Bone marrow smear · Pappenheim-stained: 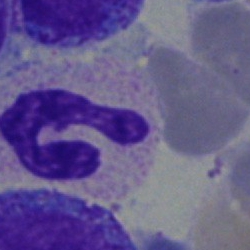

This is a polymorphonuclear neutrophil.